Bone marrow aspirate smear; brightfield, 40× oil-immersion objective; image size 250×250
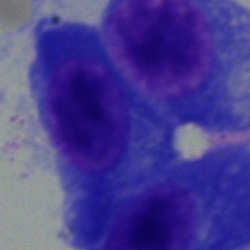
Cell type: plasmacyte.